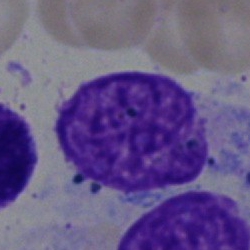This is an artifact.